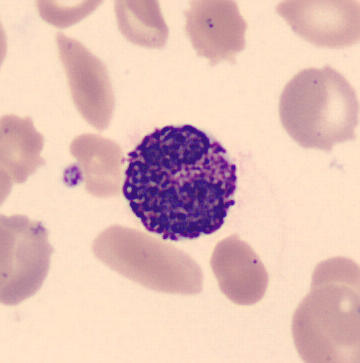 Morphological class: basophilic granulocyte.